Bone marrow aspirate smear:
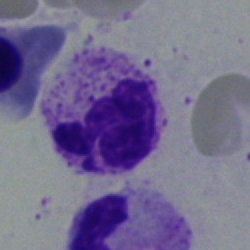 The cell shown is a neutrophil (segmented).